Bone marrow smear; image size 250×250; cell of interest centered in the field:
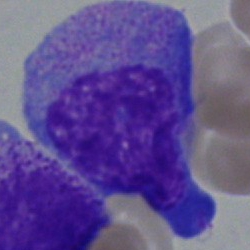
{"cell_type": "promyelocyte", "lineage": "myeloid"}